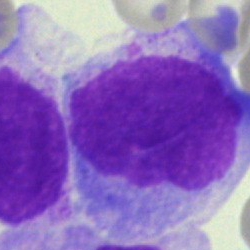 Q: What cell is this?
A: Blast cell.